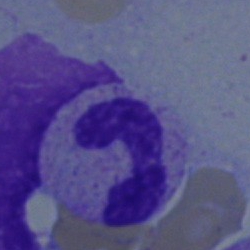
Specimen: bone marrow smear.
Cell: stab cell.
Lineage: myeloid.